Bone marrow aspirate smear.
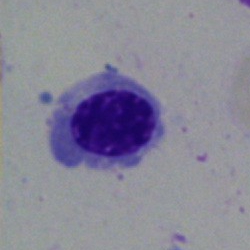
Cell = erythroblast.